Peripheral blood smear
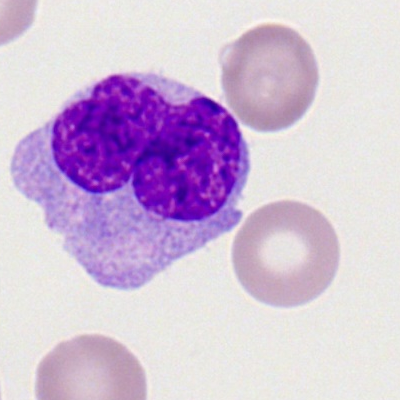 Classification — monocyte.